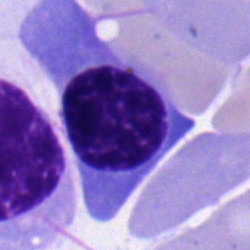 Q: What type of cell is this?
A: Erythroblast.